40× oil immersion · bone marrow aspirate smear.
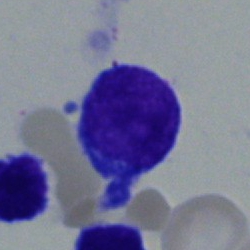 Specimen: bone marrow aspirate smear.
Classification: lymphocyte.
Lineage: lymphoid.